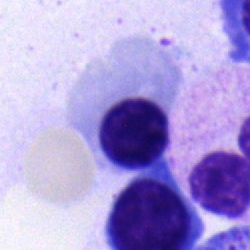

Morphology consistent with a nucleated red cell.